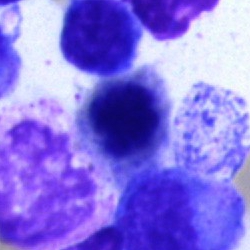
Specimen: bone marrow smear.
Cell: erythroblast.